Bone marrow aspirate smear
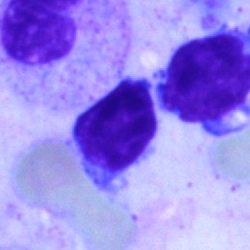

The cell shown is a lymphocyte.